Cell of interest centered in the field · peripheral blood smear · 360 by 363 pixels:
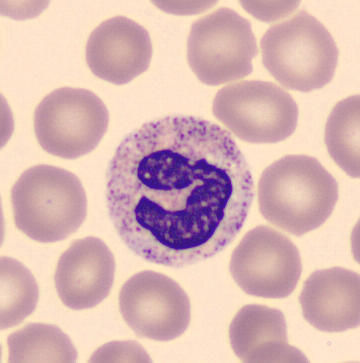

Morphological class — band-form neutrophil.